Bone marrow aspirate smear
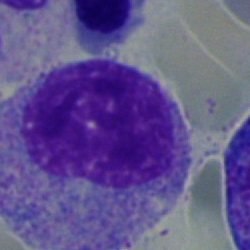

A myelocyte.